Bone marrow aspirate smear: 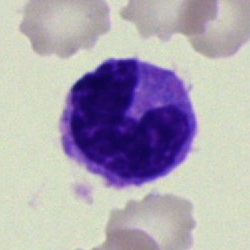The cell shown is a neutrophil (band).